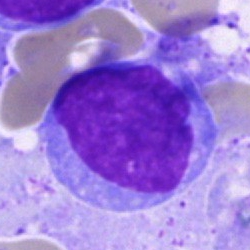 Single-cell crop from a bone marrow smear: blast.